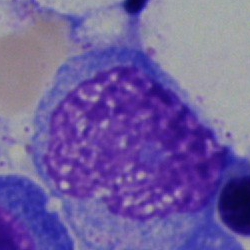 Specimen: bone marrow aspirate smear.
Cell type: blast cell.